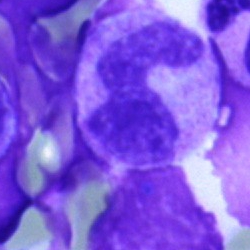 Morphology consistent with a band neutrophil.